Brightfield microscopy, 40× oil immersion; bone marrow smear
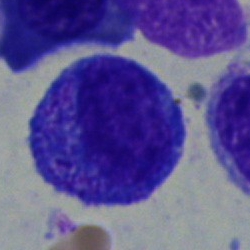 Specimen: bone marrow smear.
Cell type: promyelocyte.